Single-cell crop. Bone marrow aspirate smear:
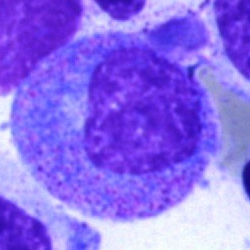

Specimen: bone marrow aspirate smear.
Cell: progranulocyte.
Lineage: myeloid.